Bone marrow aspirate smear:
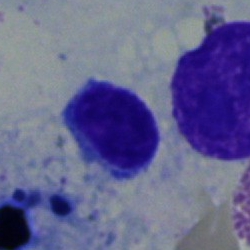

Cell type = lymphocyte.